Bone marrow aspirate smear.
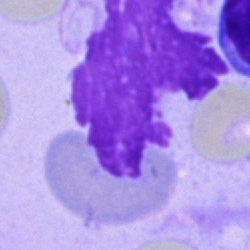

Specimen: bone marrow aspirate smear.
Cell type: artefact.